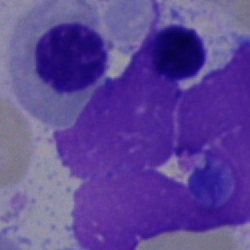The cell type is artefact.